Bone marrow smear
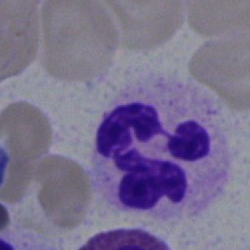

{"cell_type": "neutrophil (segmented)"}